Bone marrow aspirate smear · May-Grünwald-Giemsa/Pappenheim stain: 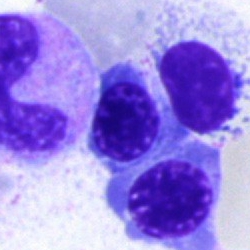
Q: What is shown here?
A: It is an erythroblast.